Peripheral blood smear; M8 digital microscope (Precipoint), 100× oil immersion; Romanowsky-type stain: 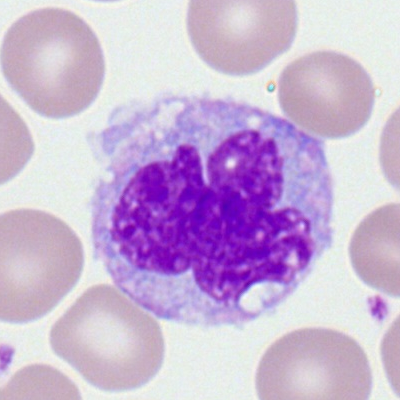 Q: What cell is this?
A: It is a monocyte.